Bone marrow aspirate smear.
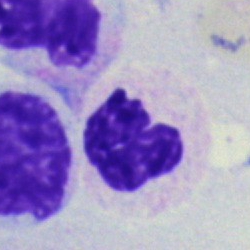
Classification — stab cell.